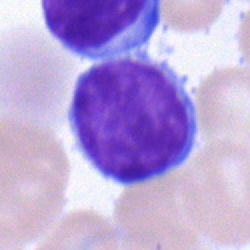
Bone marrow aspirate smear, cell at the center — lymphocyte.